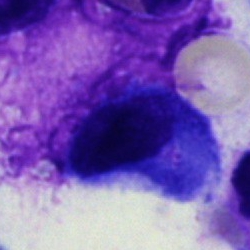

Classification = artifact.